Bone marrow aspirate smear. Single-cell crop.
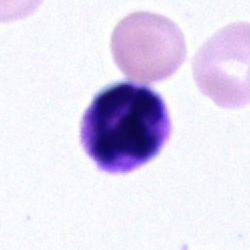
{"cell_type": "neutrophil (segmented)"}